Bone marrow smear · brightfield, 40× oil-immersion objective · MGG-stained — 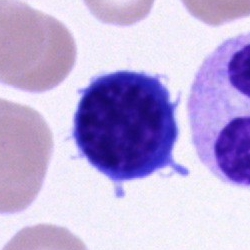

Q: What is shown here?
A: It is a nucleated red cell.